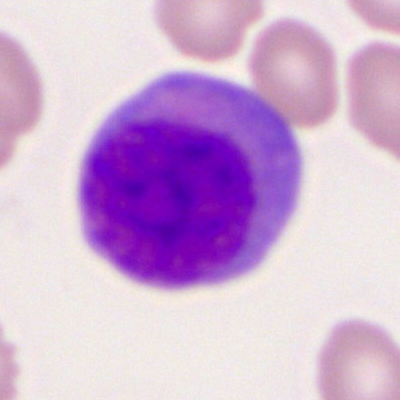A myeloid blast.